100× oil immersion · cell of interest centered in the field · peripheral blood film: 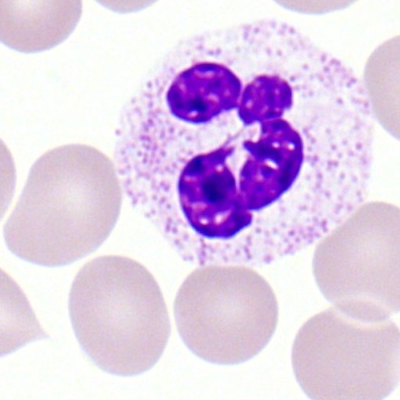 Polymorphonuclear neutrophil.